Bone marrow aspirate smear: 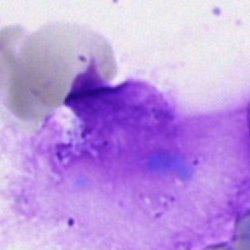Q: What is shown here?
A: This is an artifact.